Peripheral blood film. Romanowsky-type stain: 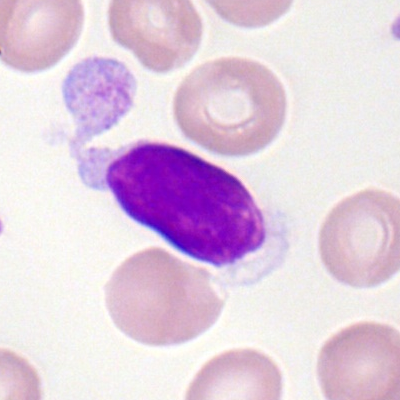

Cell at the center identified as a typical lymphocyte.